Bone marrow smear
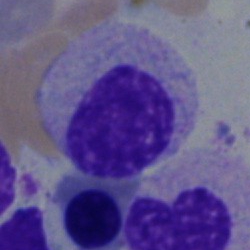
Cell type — myelocyte.